Bone marrow aspirate smear
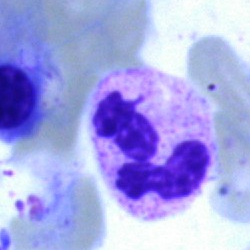Cell — polymorphonuclear neutrophil.